Bone marrow smear
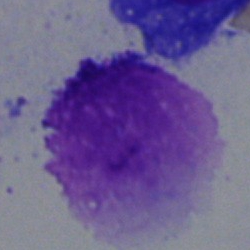
Showing an artefact.